Single-cell crop. Peripheral blood film. 100× oil immersion: 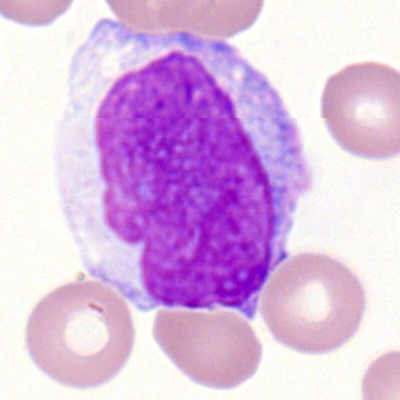

This is a monocyte.